Bone marrow smear
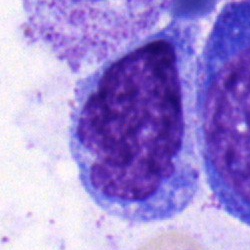

Q: Which cell type is shown here?
A: A monocyte.